Bone marrow aspirate smear.
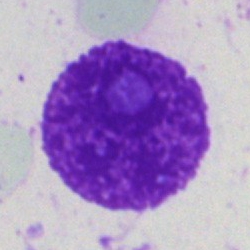{"cell_type": "artefact"}